Image size 400×400. Peripheral blood film: 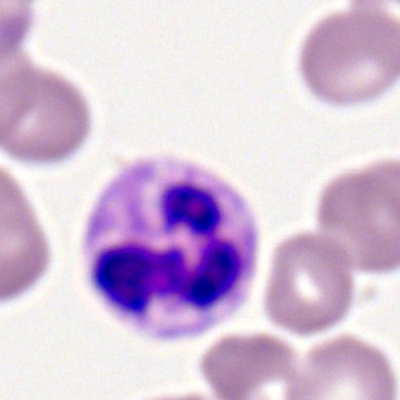 Neutrophil (segmented).